Peripheral blood smear
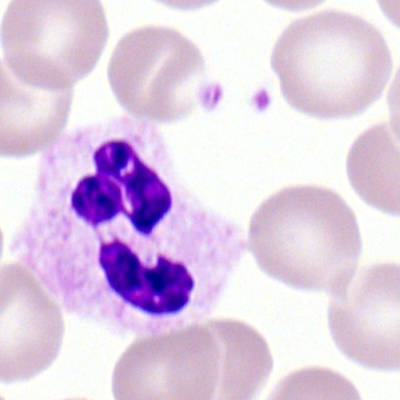
Morphological class = neutrophil (segmented).